Bone marrow smear · Pappenheim-stained · 250×250 px
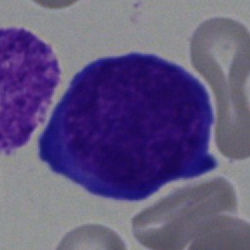 Cell — blast.